Bone marrow smear.
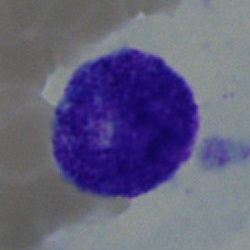
Morphological class: myelocyte.